Bone marrow smear — 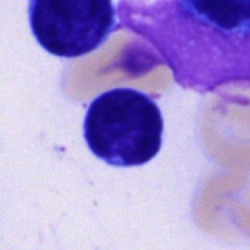

Morphology → lymphocyte.